MGG-stained; bone marrow aspirate smear.
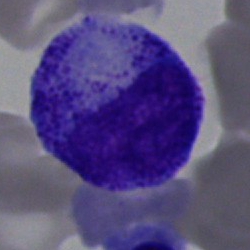
Q: What cell is this?
A: It is a promyelocyte.